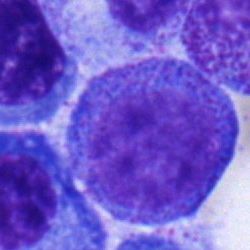Cell type = progranulocyte.